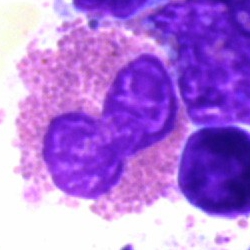 Classification = eosinophil.